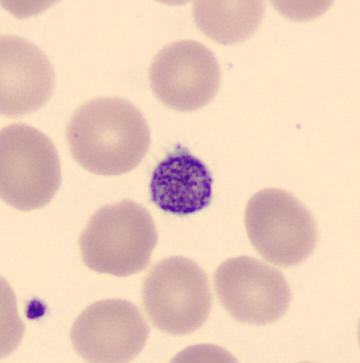
Q: What is this?
A: Platelet. Peripheral blood film.